Bone marrow aspirate smear — 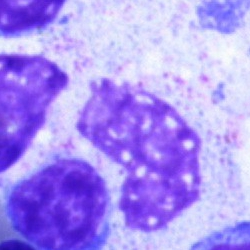

Morphology — artefact.